Bone marrow smear
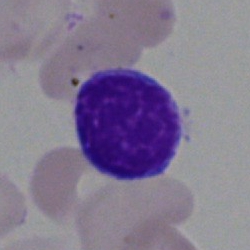{"cell_type": "lymphocyte"}